Bone marrow aspirate smear: 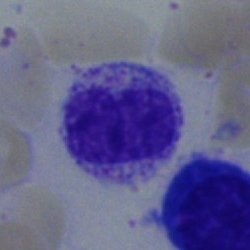Impression → metamyelocyte.